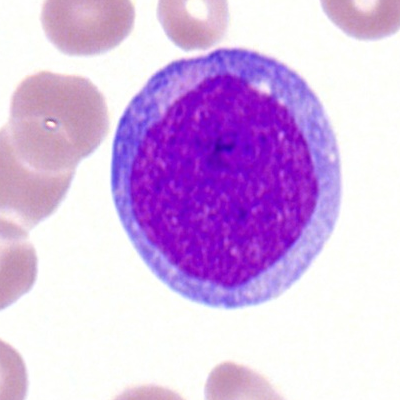Q: What is the morphological classification of this cell?
A: A myeloid blast.